Pappenheim-stained; bone marrow aspirate smear — 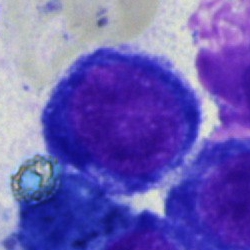
Q: What type of cell is this?
A: This is an erythroblast.